Bone marrow aspirate smear
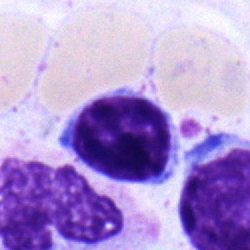This is a lymphocyte.